Bone marrow aspirate smear: 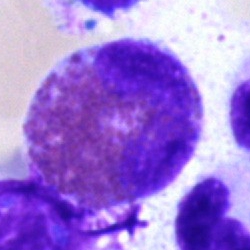

Cell type: eosinophil.